Bone marrow smear — 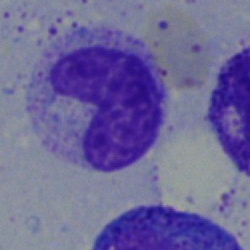
Specimen: bone marrow aspirate smear.
Cell: metamyelocyte.